Bone marrow smear: 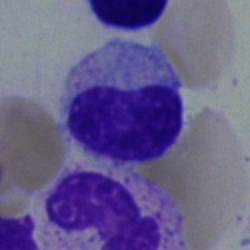
Specimen: bone marrow aspirate smear.
Cell: lymphocyte.
Lineage: lymphoid.